May-Grünwald-Giemsa stain; bone marrow aspirate smear; single-cell crop:
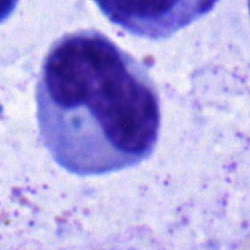Impression → band neutrophil.